Bone marrow aspirate smear.
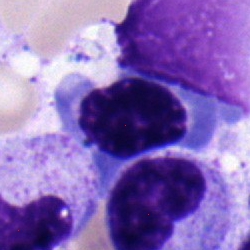 The classification is normoblast.